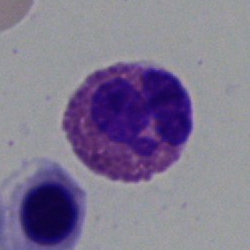Morphology — eosinophil.